40× objective, oil immersion; 250×250; bone marrow smear
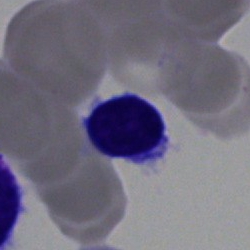

Cell type — lymphocyte.